Bone marrow smear — 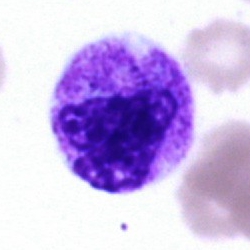

Q: What is the morphological classification of this cell?
A: It is a polymorphonuclear neutrophil.